Bone marrow smear — 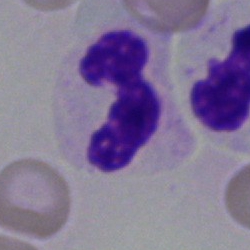 The cell shown is a segmented neutrophil.